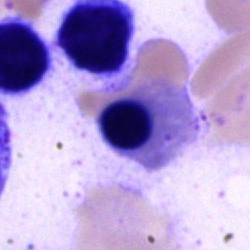

Specimen: bone marrow smear.
Cell type: nucleated red blood cell.
Lineage: erythroid.